Bone marrow smear; MGG-stained — 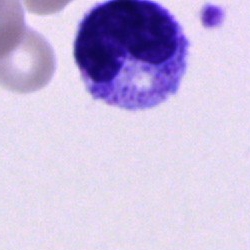Q: What is shown here?
A: Metamyelocyte.